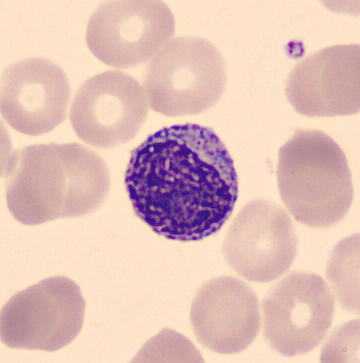 Q: What type of cell is this?
A: A myelocyte.
Peripheral blood film.